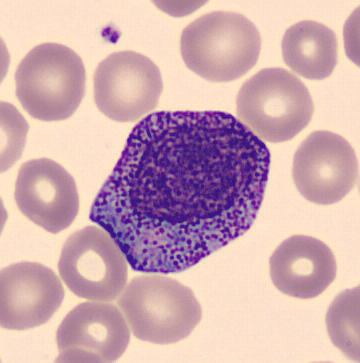Impression — progranulocyte. Peripheral blood smear.